Bone marrow aspirate smear:
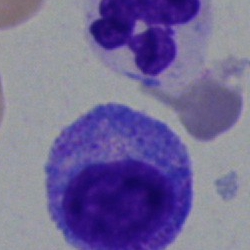

Myelocyte.